Bone marrow smear:
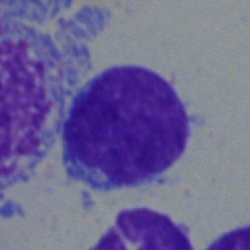 Specimen: bone marrow aspirate smear.
Cell: lymphocyte.
Lineage: lymphoid.